Bone marrow smear.
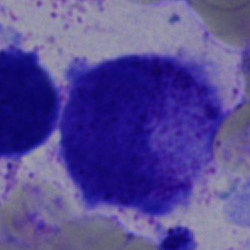Impression → promyelocyte.